250×250 · bone marrow aspirate smear:
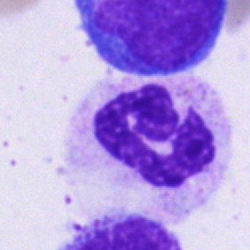
Impression — neutrophil (segmented).